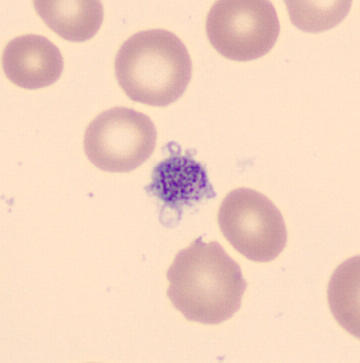Specimen: peripheral blood smear.
Morphological class: thrombocyte.
MGG-stained.